Bone marrow smear
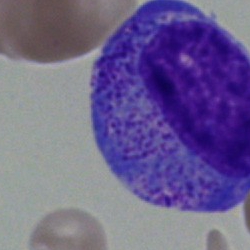 Specimen: bone marrow smear.
Morphological class: progranulocyte.